Bone marrow smear.
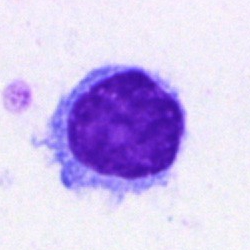

The cell shown is a lymphocyte.